Cropped around one cell · bone marrow smear: 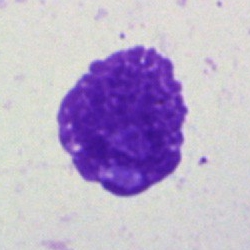 The cell type is artifact.